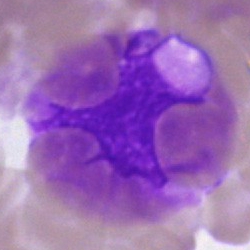
The cell shown is an artifact.